Bone marrow smear; brightfield microscopy, 40× oil immersion: 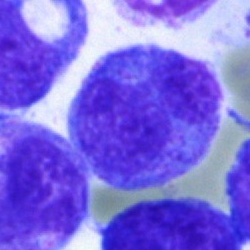 The classification is blast.